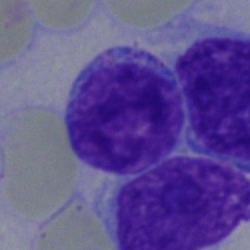

Morphology consistent with a blast.